Bone marrow smear · 40× oil immersion — 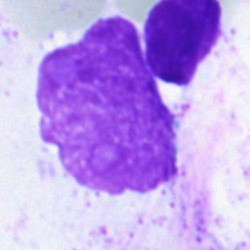
Cell = artifact.